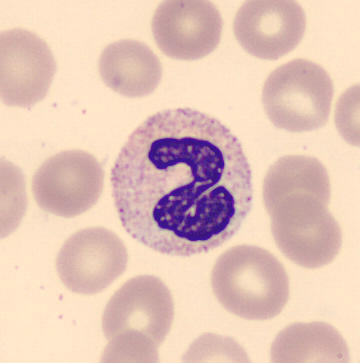
Classification = neutrophil (band).

Image: Peripheral blood film · May Grünwald-Giemsa stain · single-cell crop.